Peripheral blood smear; 100× oil immersion, 14.14 px/µm: 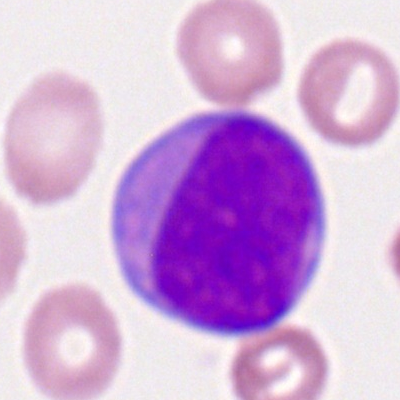

Q: What cell is this?
A: It is a myeloid blast.